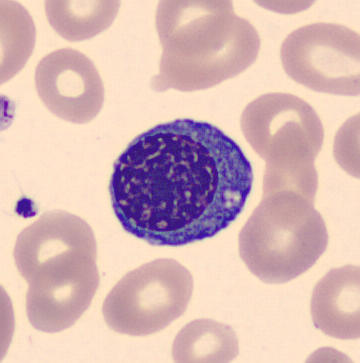
Specimen: peripheral blood film.
Cell: erythroblast.
Acquisition: CellaVision DM96.